Bone marrow smear; image size 250×250.
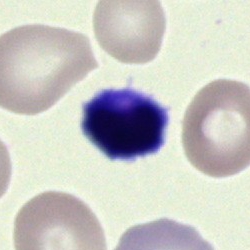
Showing a lymphocyte.